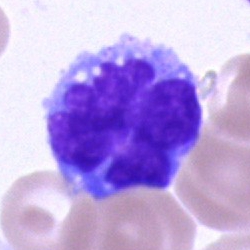

Q: What is the morphological classification of this cell?
A: A monocyte.